Bone marrow aspirate smear · May-Grünwald-Giemsa stain: 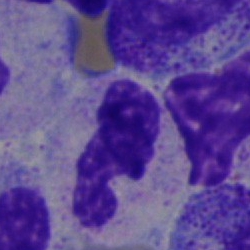Specimen: bone marrow smear.
Morphological class: segmented neutrophil.